Bone marrow aspirate smear · 250×250: 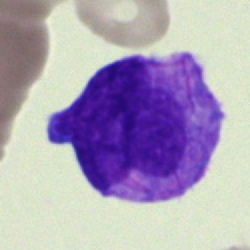 Specimen: bone marrow smear.
Cell: blast.